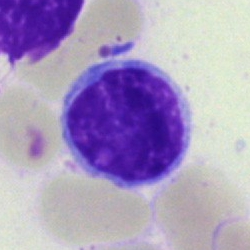

Q: What is shown here?
A: A lymphocyte.